Brightfield, 40× oil-immersion objective. Bone marrow aspirate smear.
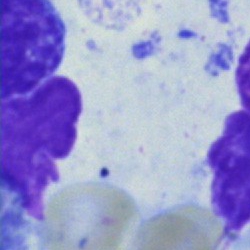 Q: What is shown here?
A: This is an artifact.